Bone marrow smear.
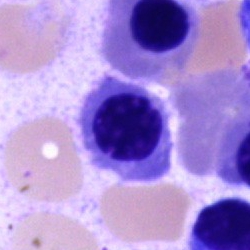
This is a normoblast.